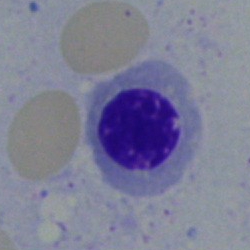 Cell — normoblast.